Bone marrow aspirate smear.
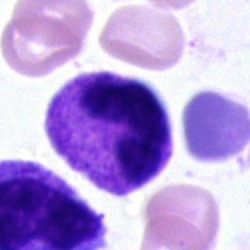This is a segmented neutrophil.